Peripheral blood film · cell of interest centered in the field
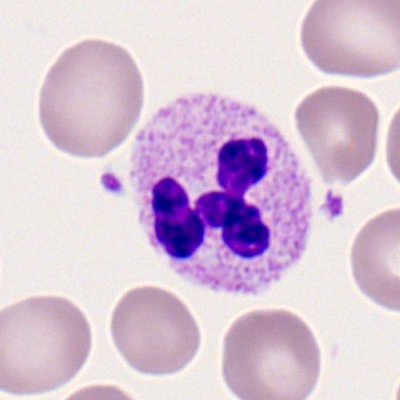

Q: What is shown here?
A: A polymorphonuclear neutrophil.